Cell of interest centered in the field · bone marrow smear: 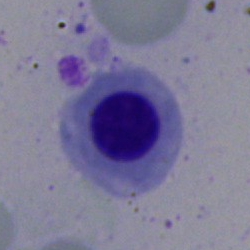

Q: What is the morphological classification of this cell?
A: A nucleated red blood cell.